Bone marrow aspirate smear. 250 by 250 pixels: 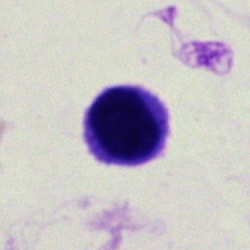 An artefact.